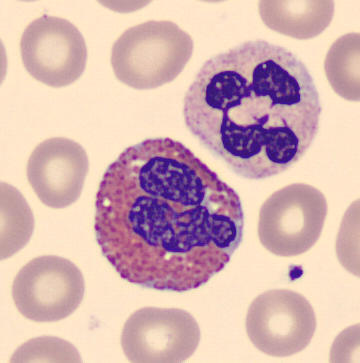 Cell at the center identified as an eosinophilic granulocyte.